Bone marrow aspirate smear
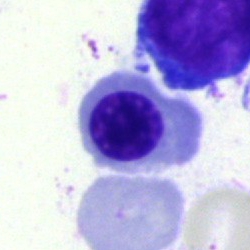 Q: What type of cell is this?
A: It is a nucleated red blood cell.